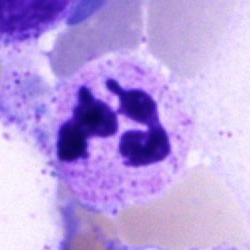 Q: Which cell type is shown here?
A: A neutrophil (segmented).